Bone marrow aspirate smear; 40× oil immersion: 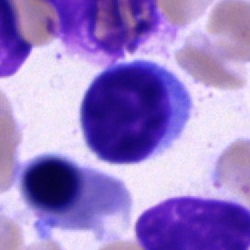 Specimen: bone marrow smear.
Cell: lymphocyte.